Bone marrow smear
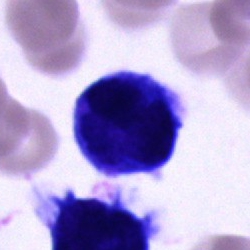

Blast.